Bone marrow smear. Brightfield microscopy, 40× oil immersion. Cell of interest centered in the field:
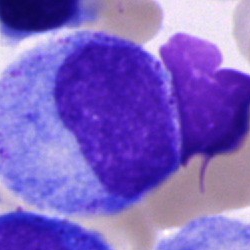Morphological class = progranulocyte.